Bone marrow aspirate smear. Cell of interest centered in the field: 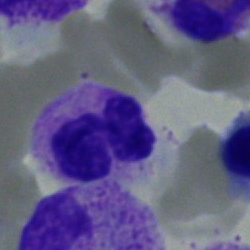{"cell_type": "neutrophil (segmented)", "lineage": "myeloid"}